Image size 250×250 · cropped around one cell · bone marrow aspirate smear — 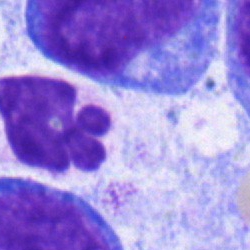 Cell type — blast cell.